Bone marrow aspirate smear
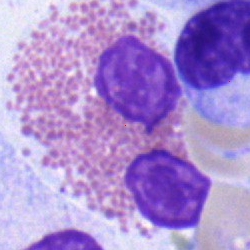
Q: Identify the cell.
A: Eosinophil.